Bone marrow smear · May-Grünwald-Giemsa/Pappenheim stain · brightfield, 40× oil-immersion objective.
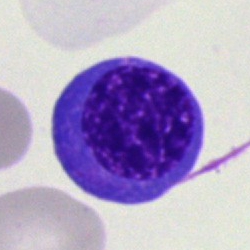 Morphology consistent with a nucleated red blood cell.